Bone marrow smear · 250 by 250 pixels: 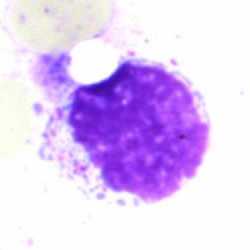 This is an artifact.